Bone marrow aspirate smear — 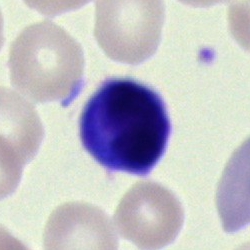A lymphocyte.